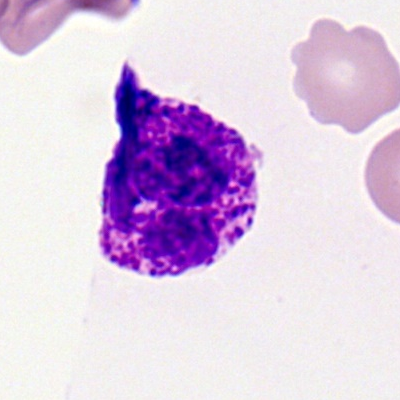
Morphological class — basophilic granulocyte.